May-Grünwald-Giemsa stain; bone marrow smear:
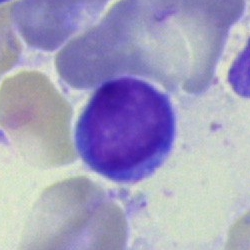

Showing a lymphocyte.